Bone marrow aspirate smear — 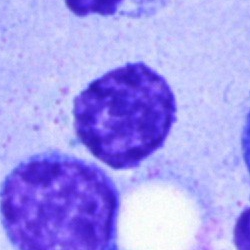

Q: What type of cell is this?
A: A lymphocyte.